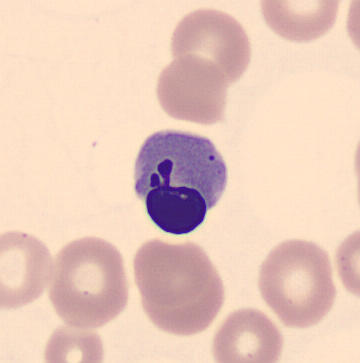 Single-cell crop from a peripheral blood smear: erythroblast.